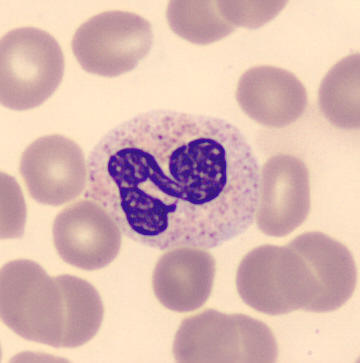
The cell type is polymorphonuclear neutrophil. Image: Peripheral blood smear.